Bone marrow aspirate smear.
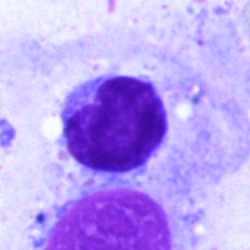{"cell_type": "lymphocyte", "lineage": "lymphoid"}